250×250 px · brightfield, 40× oil-immersion objective · bone marrow aspirate smear: 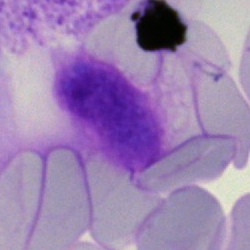
Specimen: bone marrow smear.
Morphological class: artefact.